Bone marrow aspirate smear: 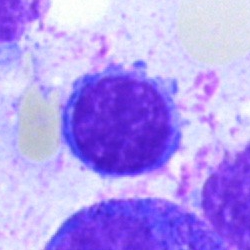
Cell: lymphocyte.